Bone marrow aspirate smear:
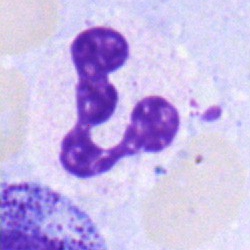Morphology — segmented neutrophil.